Bone marrow smear; May-Grünwald-Giemsa stain: 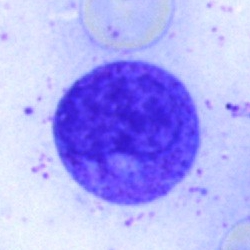 Classification = metamyelocyte.